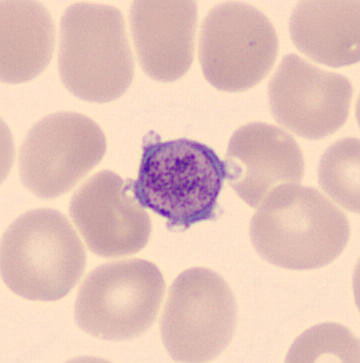

Preparation: Automated cell imaging (CellaVision DM96). Image size 360×363. Peripheral blood smear.
Cell type = thrombocyte.